MGG-stained; bone marrow aspirate smear:
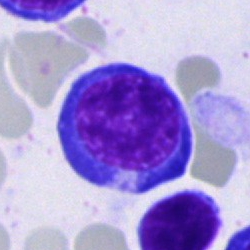

Morphology consistent with a nucleated red blood cell.